Bone marrow smear
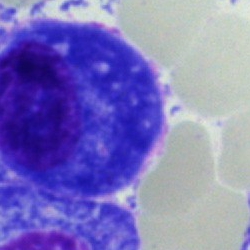

Showing a plasma cell.